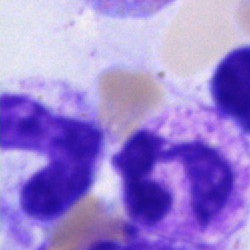
The cell type is segmented neutrophil.